Bone marrow aspirate smear:
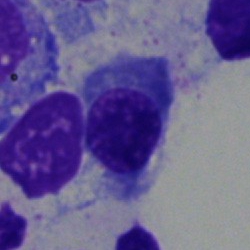The morphological class is nucleated red cell.